Bone marrow aspirate smear: 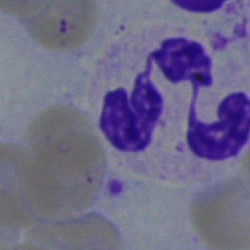
This is a segmented neutrophil.